Bone marrow smear; single-cell crop.
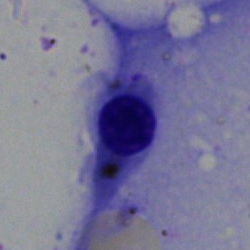Showing an erythroblast.